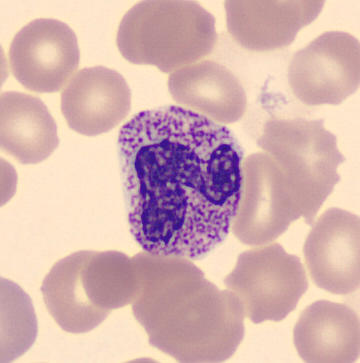 Morphological class = neutrophil (band).